Bone marrow aspirate smear. Field centered on one cell.
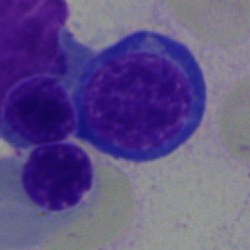

Specimen: bone marrow smear.
Morphological class: nucleated red cell.